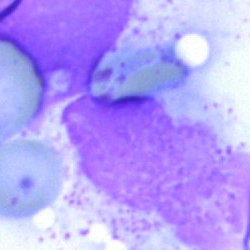 Single-cell crop from a bone marrow smear: artefact.